Bone marrow smear
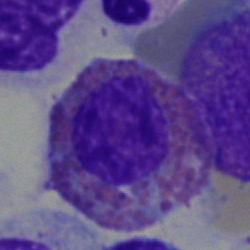This is an eosinophilic granulocyte.